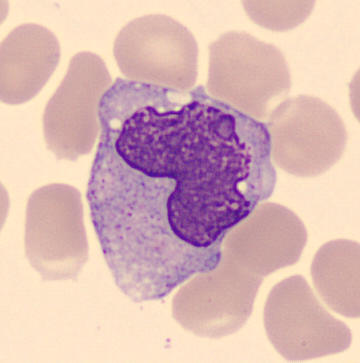

Q: Which cell type is shown here?
A: This is a monocyte.